Bone marrow aspirate smear: 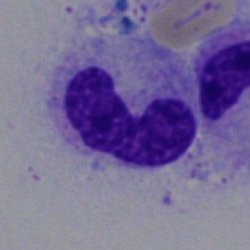

Q: Identify the cell.
A: Band neutrophil.